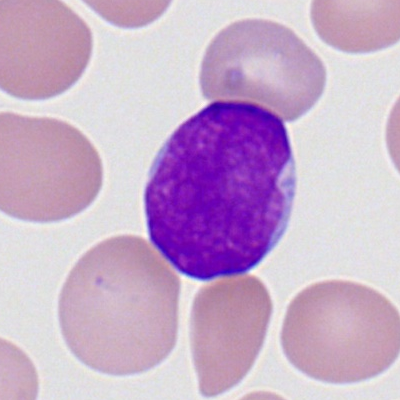

The morphological class is myeloid blast.